Bone marrow aspirate smear:
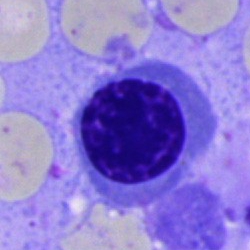
{"cell_type": "nucleated red blood cell", "lineage": "erythroid"}